Bone marrow smear
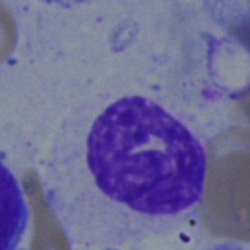
Morphology — band neutrophil.